Bone marrow smear:
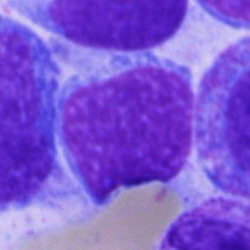 Classification: artifact.